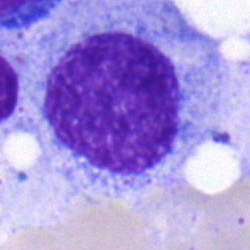Morphology — myelocyte.